Peripheral blood smear — 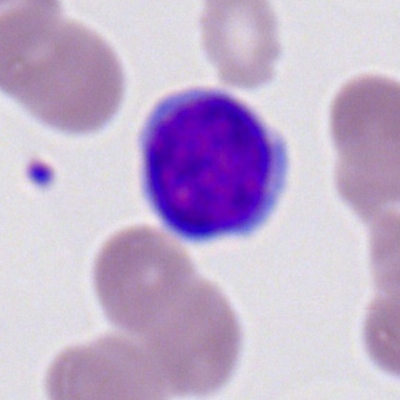

{"cell_type": "lymphocyte", "lineage": "lymphoid"}